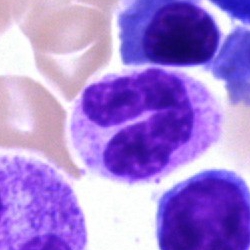Q: What cell is this?
A: A neutrophil (band).